Bone marrow aspirate smear · Pappenheim-stained.
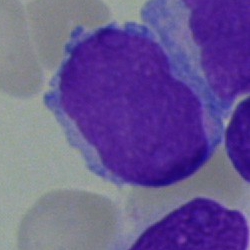 Blast.